Bone marrow aspirate smear — 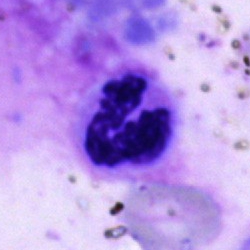Q: What cell is this?
A: A segmented neutrophil.